Bone marrow aspirate smear; brightfield, 40× oil-immersion objective: 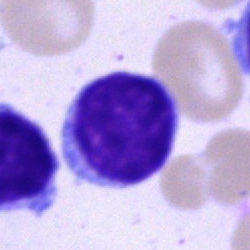 The cell shown is a lymphocyte.